Bone marrow smear
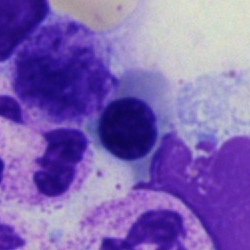
Q: Identify the cell.
A: This is an erythroblast.